Peripheral blood smear — 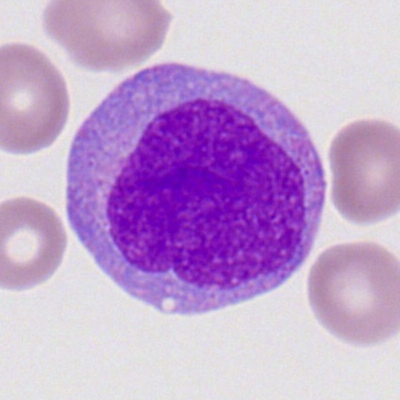

The classification is myeloid blast.